Bone marrow smear · 250 by 250 pixels
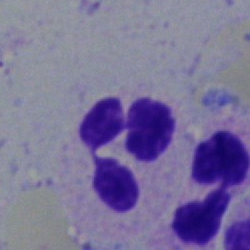

Polymorphonuclear neutrophil.